MGG-stained; 40× objective, oil immersion; bone marrow smear:
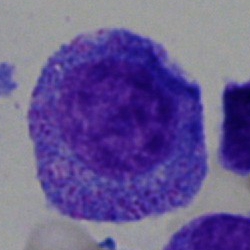Specimen: bone marrow smear.
Cell: promyelocyte.
Lineage: myeloid.